Bone marrow aspirate smear
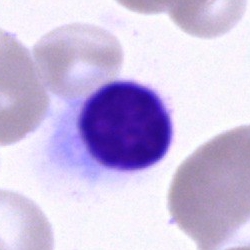
Specimen: bone marrow aspirate smear.
Cell: unidentifiable cell.